Bone marrow smear: 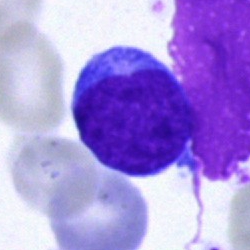
Specimen: bone marrow smear.
Morphological class: lymphocyte.